Bone marrow aspirate smear · brightfield microscopy, 40× oil immersion.
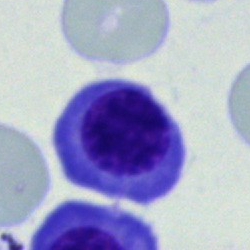Showing a nucleated red blood cell.